MGG-stained; bone marrow aspirate smear:
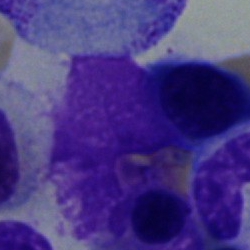Cell = polymorphonuclear neutrophil.